Peripheral blood film:
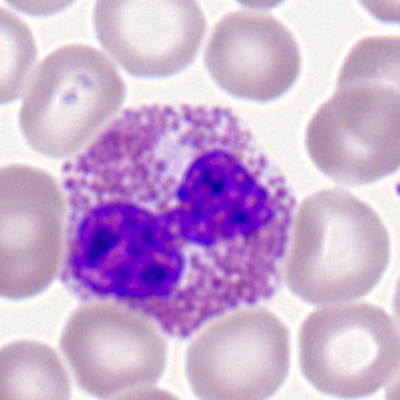 Q: What is the morphological classification of this cell?
A: It is an eosinophilic granulocyte.